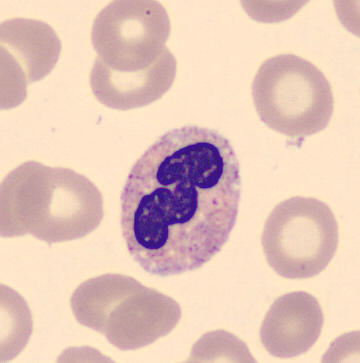 Morphological class = stab cell.

Peripheral blood smear.